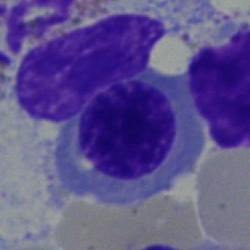
{"cell_type": "normoblast"}